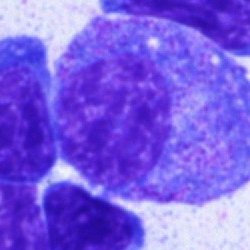Bone marrow smear showing a promyelocyte.